Bone marrow aspirate smear.
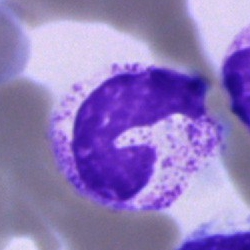 Morphology → band-form neutrophil.